Peripheral blood film — 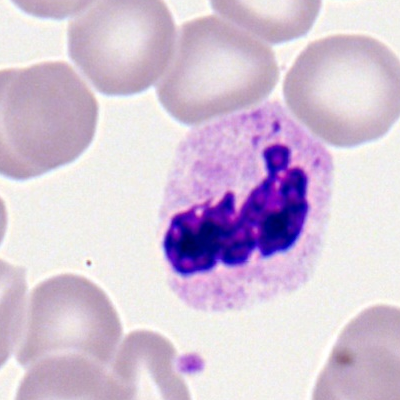

Q: What type of cell is this?
A: It is a segmented neutrophil.